Bone marrow aspirate smear · 250 by 250 pixels.
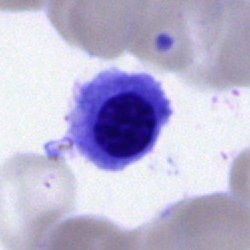Classification — nucleated red blood cell.